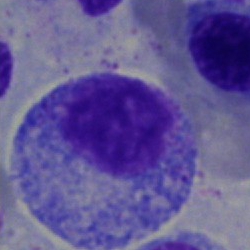 This is a promyelocyte.